Bone marrow smear · image size 250×250 · single-cell crop:
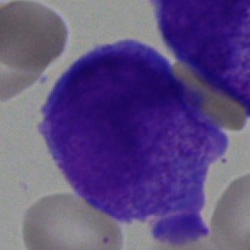
Q: What is the morphological classification of this cell?
A: This is a blast cell.